Cropped around one cell; bone marrow smear
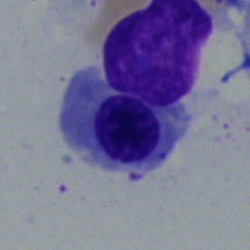 Nucleated red blood cell.